MGG-stained. Bone marrow smear — 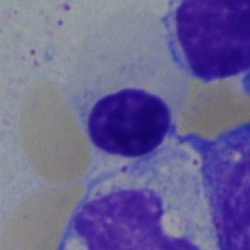

Specimen: bone marrow aspirate smear.
Classification: nucleated red blood cell.